Bone marrow smear.
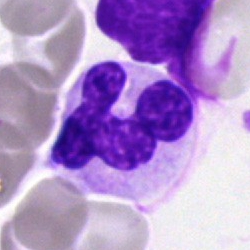

The classification is neutrophil (segmented).